Bone marrow aspirate smear
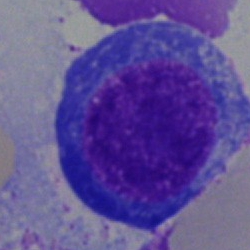
Specimen: bone marrow aspirate smear.
Cell type: erythroblast.
Lineage: erythroid.